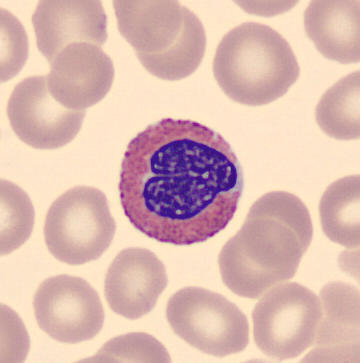
This is an eosinophilic granulocyte. Image: Peripheral blood film.